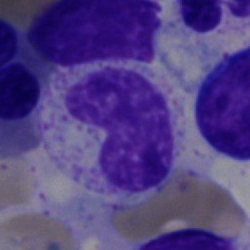
Q: What type of cell is this?
A: It is a neutrophil (band).